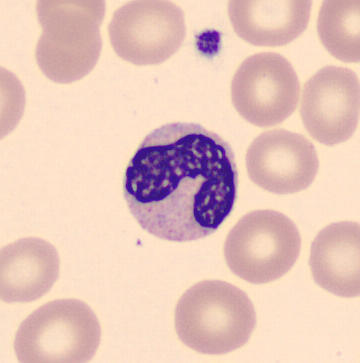Specimen: peripheral blood smear.
Cell type: band neutrophil.
Lineage: myeloid.

Automated cell imaging (CellaVision DM96); MGG stain.